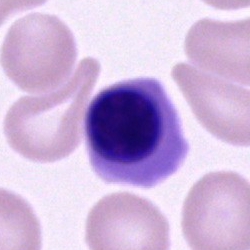 Classification = nucleated red blood cell.